40× objective, oil immersion · field centered on one cell · bone marrow aspirate smear: 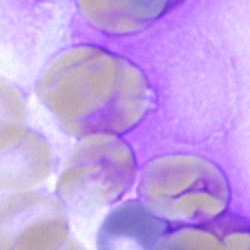Q: What is shown here?
A: It is an artifact.